Bone marrow aspirate smear.
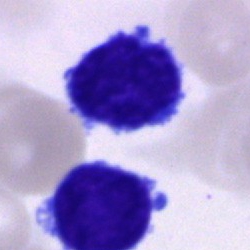{"cell_type": "lymphocyte", "lineage": "lymphoid"}